Bone marrow aspirate smear; image size 250×250
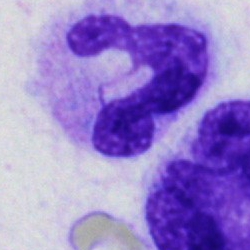
A polymorphonuclear neutrophil.